Bone marrow smear
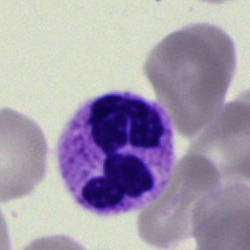 Specimen: bone marrow aspirate smear.
Cell: segmented neutrophil.
Lineage: myeloid.